Bone marrow smear.
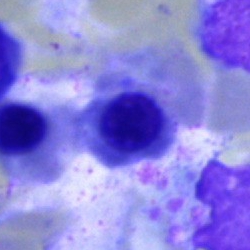

Cell: nucleated red cell.